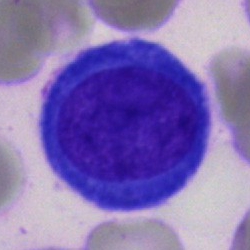
Cell type — blast.